Bone marrow smear; 250×250 px; May-Grünwald-Giemsa/Pappenheim stain
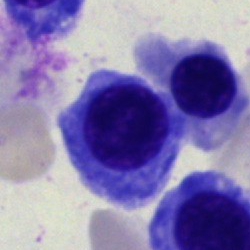

Cell type — nucleated red cell.